MGG-stained · bone marrow aspirate smear
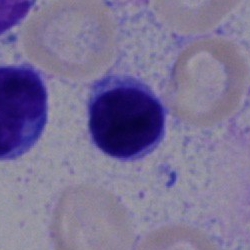 Impression — lymphocyte.